Bone marrow aspirate smear: 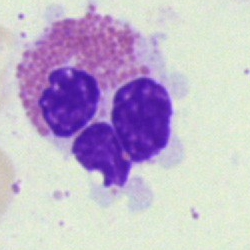 Impression — basophilic granulocyte.